Cell of interest centered in the field; bone marrow aspirate smear — 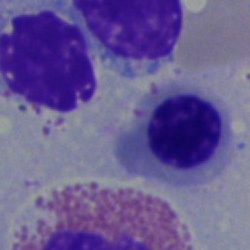
{"cell_type": "nucleated red blood cell", "lineage": "erythroid"}